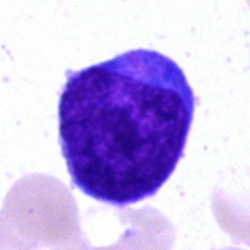 A blast.